Bone marrow smear; cell of interest centered in the field.
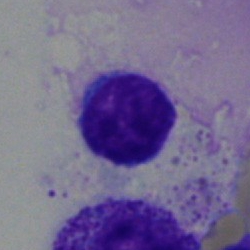 The cell type is lymphocyte.